Bone marrow smear: 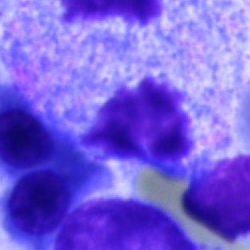Cell type = artefact.